Brightfield, 40× oil-immersion objective. Bone marrow aspirate smear
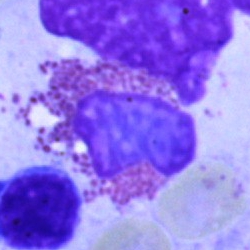

Cell type — eosinophilic granulocyte.